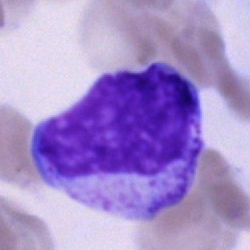 {"cell_type": "unidentifiable cell"}